Brightfield microscopy, 40× oil immersion · May-Grünwald-Giemsa stain · bone marrow aspirate smear — 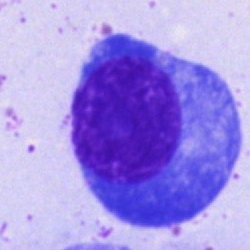 Cell at the center identified as a plasmacyte.